Field centered on one cell. Bone marrow aspirate smear.
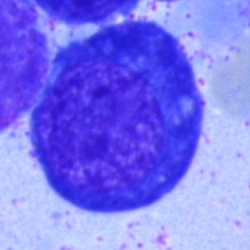
{"cell_type": "nucleated red blood cell"}